Bone marrow aspirate smear · cell of interest centered in the field.
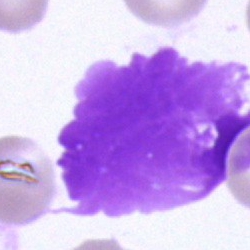
This is an artefact.